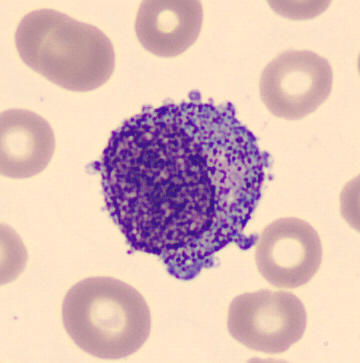
Cell at the center identified as a myelocyte.